400×400 px · 100× oil immersion · peripheral blood film: 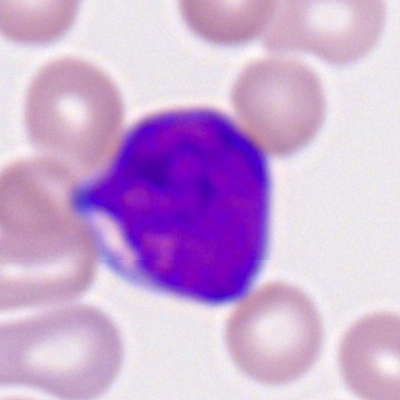
Morphology consistent with a myeloblast.